Bone marrow aspirate smear.
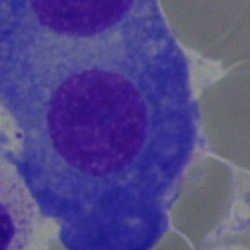 Morphology consistent with a plasma cell.